Peripheral blood smear
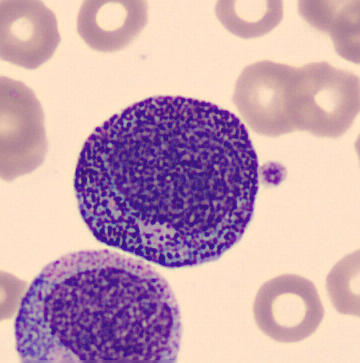Morphological class: progranulocyte.